Bone marrow aspirate smear:
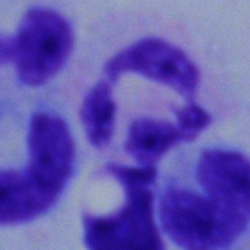 The morphological class is segmented neutrophil.